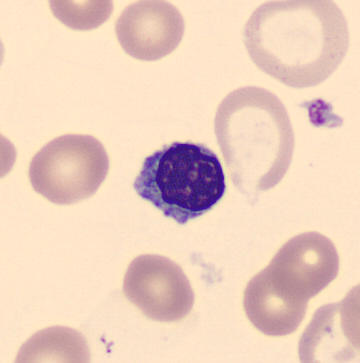Cell — nucleated red cell. Preparation: Peripheral blood film.